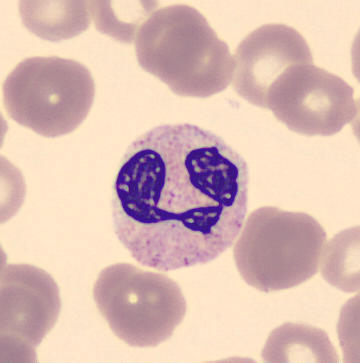The classification is neutrophil (segmented).
Peripheral blood smear; 360 by 363 pixels.